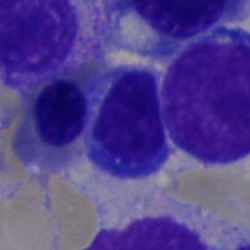

Specimen: bone marrow smear.
Classification: nucleated red cell.
Lineage: erythroid.